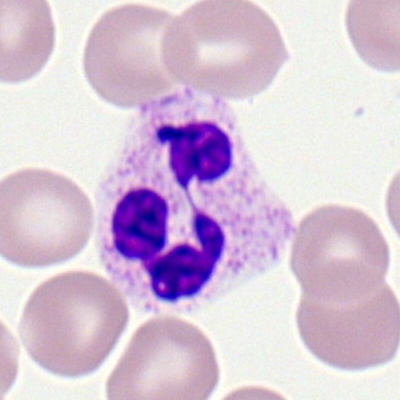
{"cell_type": "neutrophil (segmented)", "lineage": "myeloid"}